May-Grünwald-Giemsa/Pappenheim stain. 40× oil immersion. Bone marrow aspirate smear.
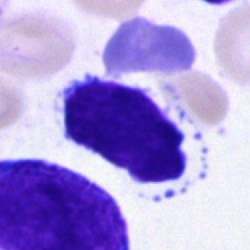 Impression → lymphocyte.